Bone marrow smear. MGG-stained:
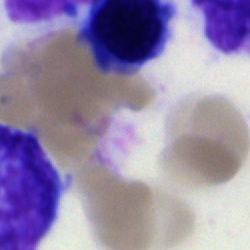

Classification — unidentifiable cell.